Bone marrow aspirate smear. 250 by 250 pixels. Field centered on one cell:
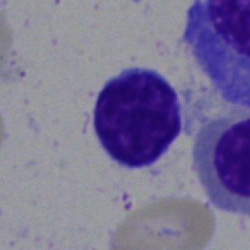

Q: What is the morphological classification of this cell?
A: It is a lymphocyte.